MGG-stained. Bone marrow smear. Brightfield, 40× oil-immersion objective — 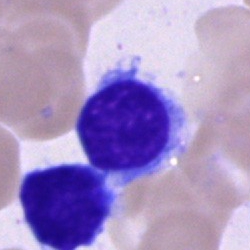 The classification is lymphocyte.